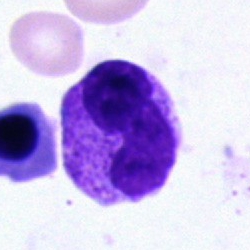
Classification: band neutrophil.